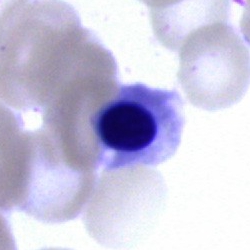
Q: What cell is this?
A: This is a normoblast.